Bone marrow aspirate smear
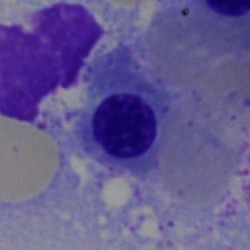
Morphology consistent with an erythroblast.